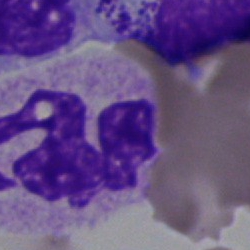

Morphology consistent with a polymorphonuclear neutrophil.